Bone marrow aspirate smear
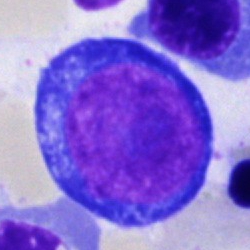Specimen: bone marrow smear.
Classification: pronormoblast.